Bone marrow smear — 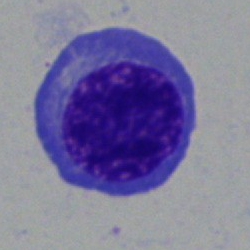 Morphological class: erythroblast.